Field centered on one cell; bone marrow smear:
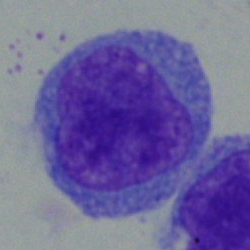This is a blast cell.